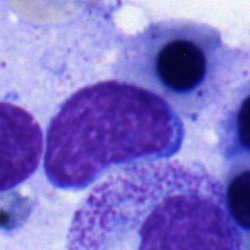

Single-cell crop from a bone marrow smear: lymphocyte.